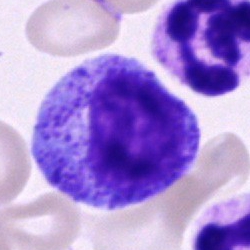Promyelocyte.